Bone marrow smear. 40× objective, oil immersion:
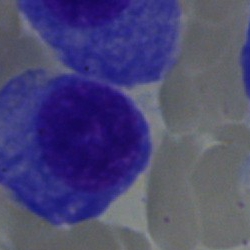
The morphological class is plasma cell.